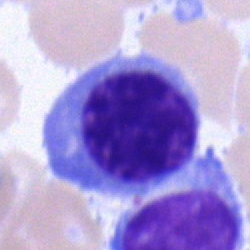 Nucleated red blood cell.